Peripheral blood smear. Romanowsky-type stain — 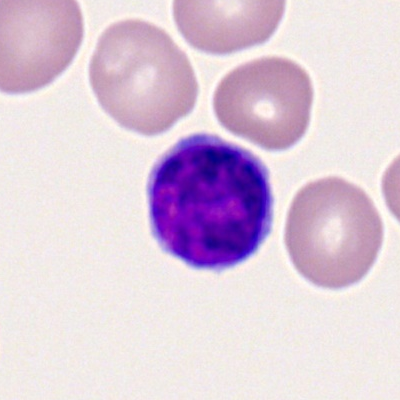
Morphological class = typical lymphocyte.